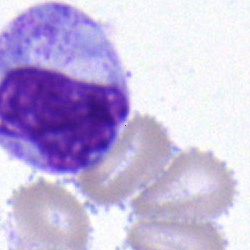

Specimen: bone marrow smear.
Cell type: metamyelocyte.
Lineage: myeloid.